Brightfield microscopy, 40× oil immersion · bone marrow smear:
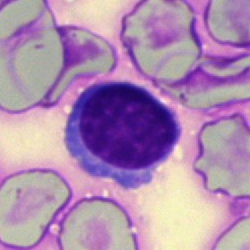

Cell type — lymphocyte.